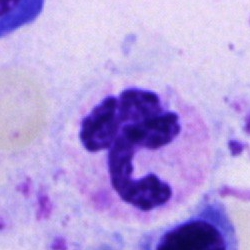

Single-cell crop from a bone marrow smear: polymorphonuclear neutrophil.